Peripheral blood smear: 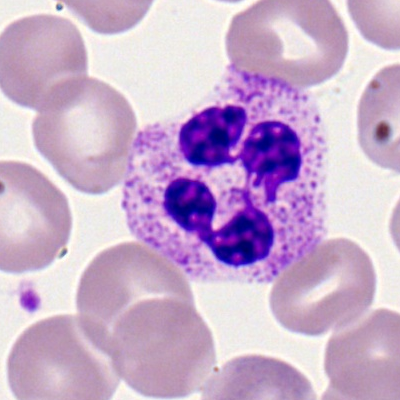Cell = neutrophil (segmented).